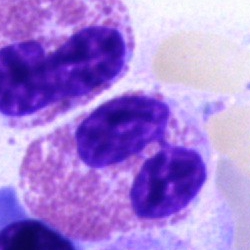

Morphological class — eosinophil.